Bone marrow smear.
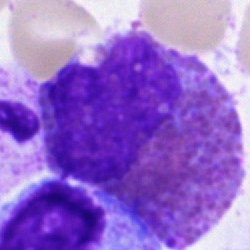An eosinophilic granulocyte.